Bone marrow smear · field centered on one cell · brightfield microscopy, 40× oil immersion.
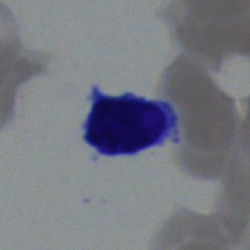 The cell shown is a lymphocyte.